Bone marrow smear:
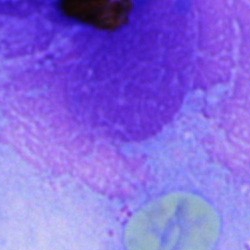 {"cell_type": "artefact"}